Bone marrow smear
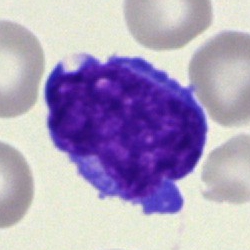 Cell = blast.